Bone marrow aspirate smear: 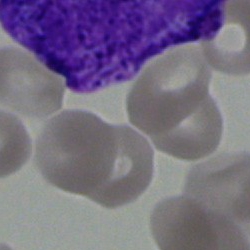Q: What is the morphological classification of this cell?
A: It is a blast cell.